400×400 px · peripheral blood smear · field centered on one cell — 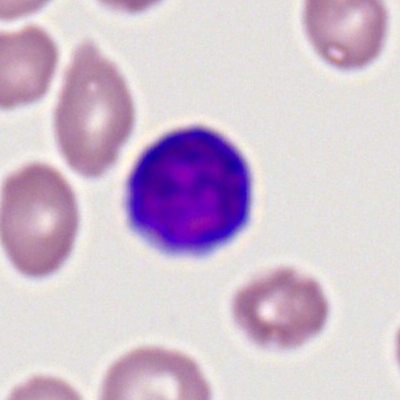

Q: Identify the cell.
A: It is a lymphocyte.